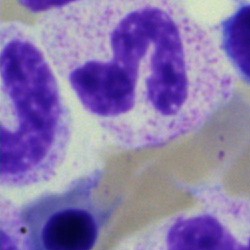 Q: What is shown here?
A: Neutrophil (segmented).